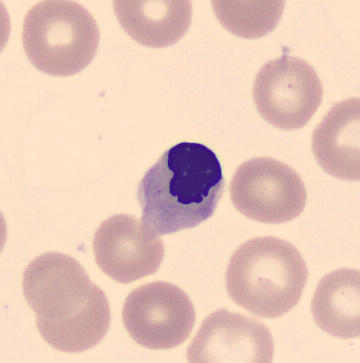 Specimen: peripheral blood film.
Morphological class: nucleated red blood cell.
Lineage: erythroid.